Bone marrow smear.
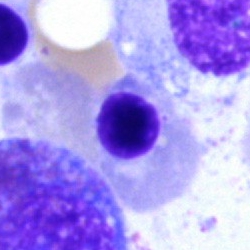
Showing a nucleated red blood cell.